Bone marrow smear.
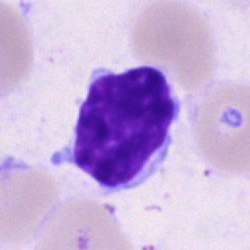

A lymphocyte.